Bone marrow aspirate smear: 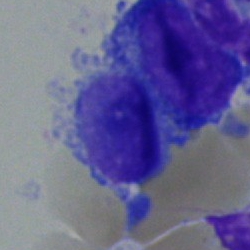
Impression — lymphocyte.